Bone marrow aspirate smear:
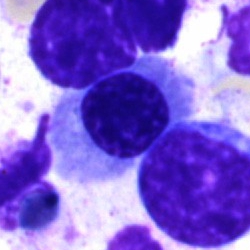 Impression → normoblast.